Peripheral blood film.
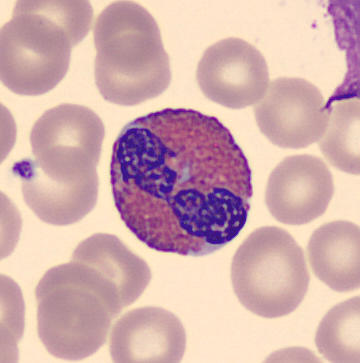Specimen: peripheral blood film.
Cell type: eosinophilic granulocyte.
Lineage: myeloid.